Bone marrow smear — 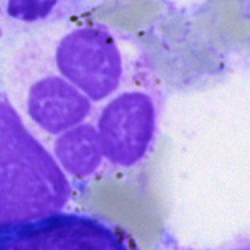 Q: What is shown here?
A: This is an artefact.